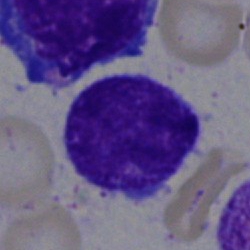 Artifact.